Bone marrow aspirate smear: 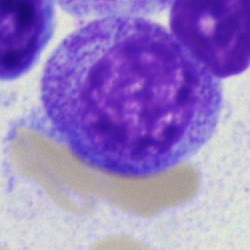 A myelocyte.